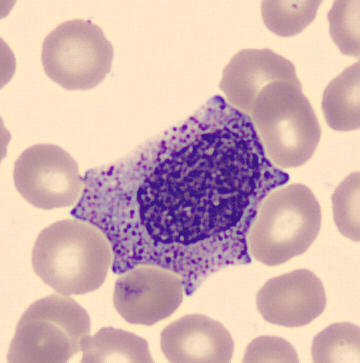
Morphological class = myelocyte.

CellaVision DM96 digital cell image · field centered on one cell · peripheral blood smear.